Pappenheim-stained; bone marrow smear — 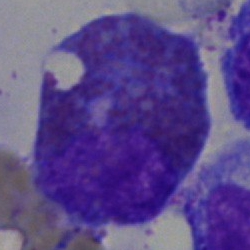

Specimen: bone marrow aspirate smear.
Classification: eosinophilic granulocyte.